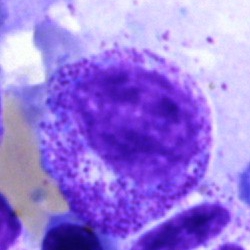Q: What is the morphological classification of this cell?
A: It is a myelocyte.